Peripheral blood film. 400×400 px
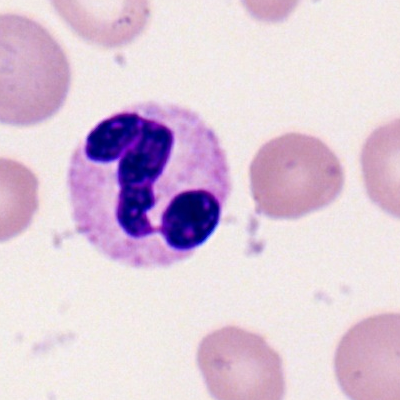 Morphology → polymorphonuclear neutrophil.